Peripheral blood film:
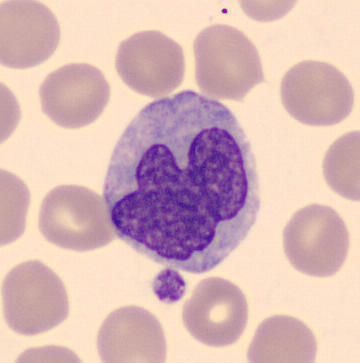Showing a monocyte.